Bone marrow smear: 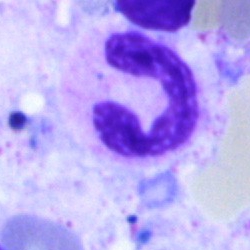
A neutrophil (segmented).